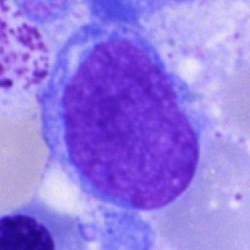 The cell type is blast.